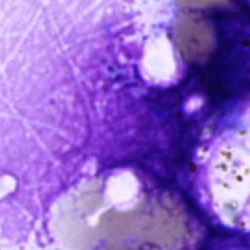

Cell: artefact.